250×250 px. Cell of interest centered in the field. Bone marrow aspirate smear.
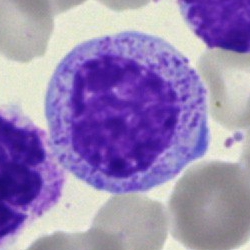
Q: What is shown here?
A: Myelocyte.